Peripheral blood smear:
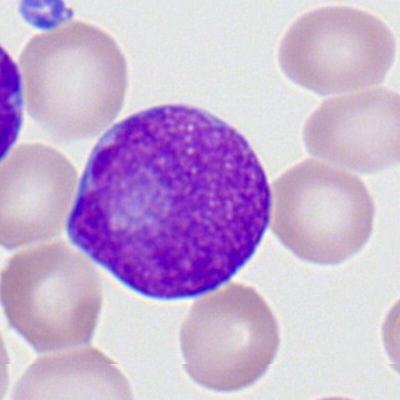

Morphology → myeloblast.